Bone marrow smear
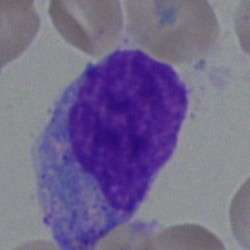The classification is blast.